Bone marrow smear. 250×250.
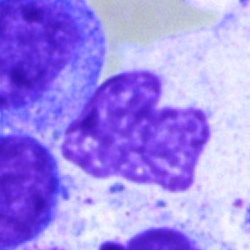Morphology consistent with an artefact.